Field centered on one cell. Pappenheim-stained. Bone marrow aspirate smear: 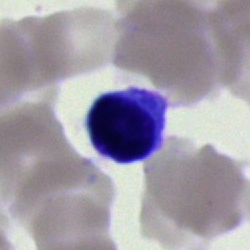Q: What type of cell is this?
A: Lymphocyte.